Peripheral blood film. 400×400:
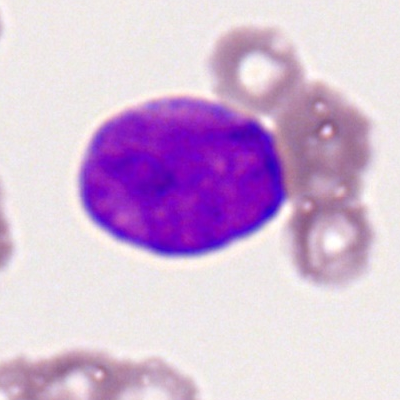

Specimen: peripheral blood film.
Cell type: myeloid blast.